Bone marrow smear.
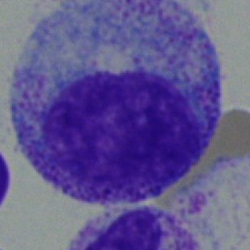 Impression → progranulocyte.